Bone marrow aspirate smear: 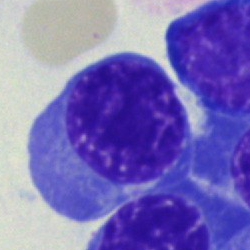{"cell_type": "normoblast"}